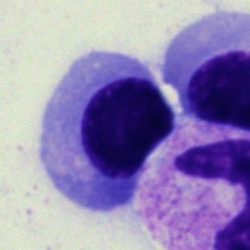 Nucleated red cell.